Bone marrow smear
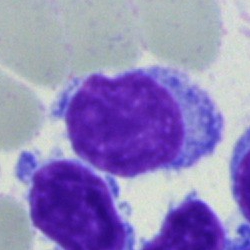
This is a lymphocyte.